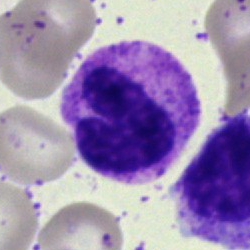 Specimen: bone marrow smear.
Cell: band-form neutrophil.
Lineage: myeloid.